Image size 250×250. Bone marrow smear — 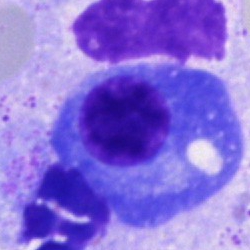
Cell at the center identified as a plasmacyte.